May-Grünwald-Giemsa stain; bone marrow smear; cell of interest centered in the field:
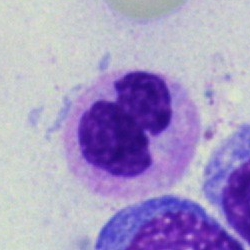Morphology → polymorphonuclear neutrophil.